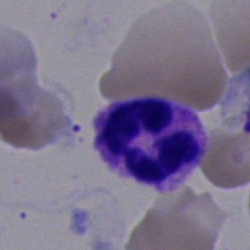

The classification is polymorphonuclear neutrophil.